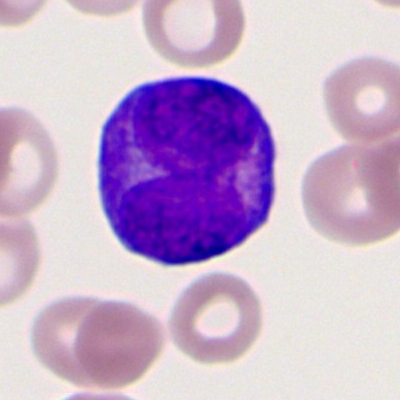 Morphology — promyelocyte.